Bone marrow smear — 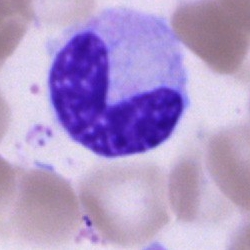

Classification = band neutrophil.